Bone marrow aspirate smear · 250×250 — 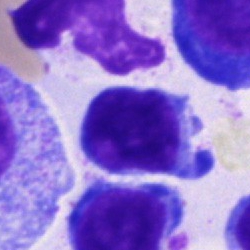 Cell type — lymphocyte.